Bone marrow smear: 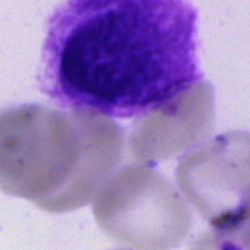
Classification = artifact.